Bone marrow aspirate smear:
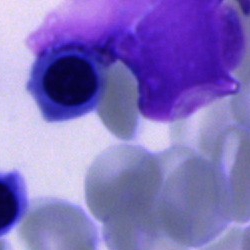Showing an artefact.